May-Grünwald-Giemsa/Pappenheim stain; bone marrow aspirate smear
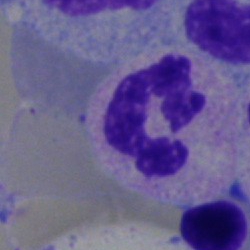 Cell type = polymorphonuclear neutrophil.